Bone marrow smear
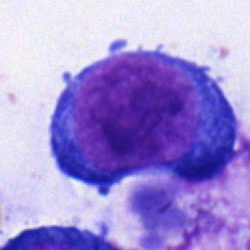

A pronormoblast.